Bone marrow smear: 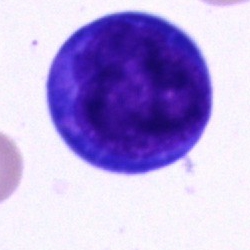The morphological class is pronormoblast.